Pappenheim-stained; bone marrow aspirate smear: 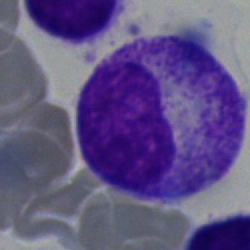

Q: What type of cell is this?
A: It is a myelocyte.